Bone marrow aspirate smear: 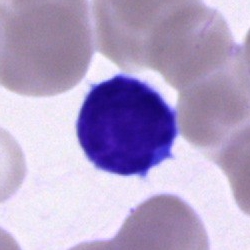
Specimen: bone marrow smear.
Morphological class: lymphocyte.
Lineage: lymphoid.